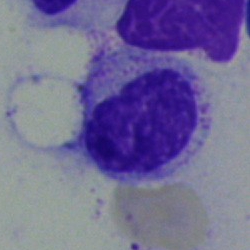 Showing a myelocyte.